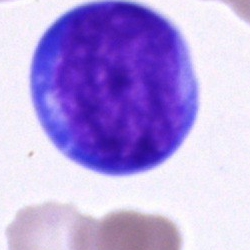
Morphological class = blast.